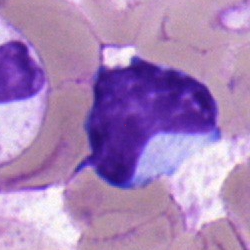

This is a lymphocyte.